Image size 250×250. Bone marrow aspirate smear:
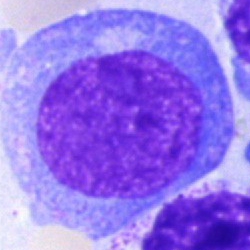 Q: What is the morphological classification of this cell?
A: It is a blast.